Bone marrow smear · image size 250×250
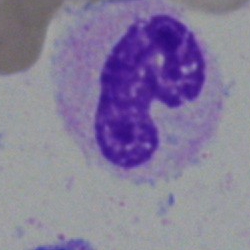
Showing a band neutrophil.